Peripheral blood film — 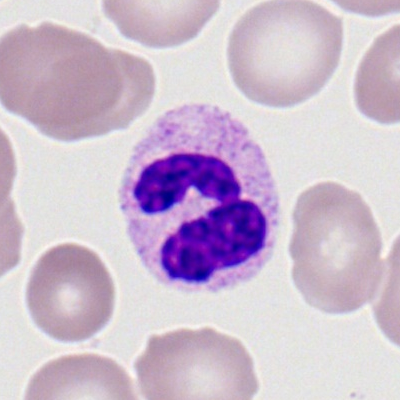 Classification — polymorphonuclear neutrophil.